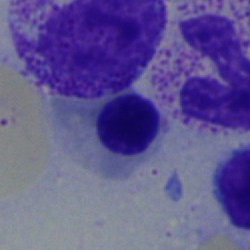

This is an erythroblast.